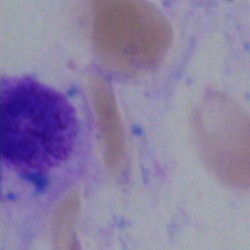 Morphology consistent with an artifact.